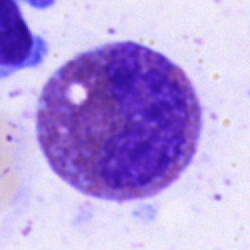

Cell type = eosinophilic granulocyte.